Bone marrow smear; 250 by 250 pixels; cell of interest centered in the field.
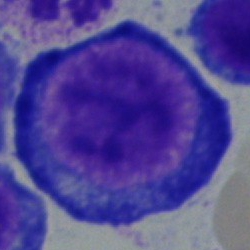

Q: What cell is this?
A: A pronormoblast.